Peripheral blood film. Cropped around one cell
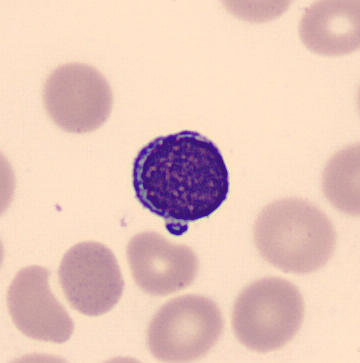Q: Identify the cell.
A: Lymphocyte.